Cell of interest centered in the field; brightfield, 40× oil-immersion objective; bone marrow aspirate smear.
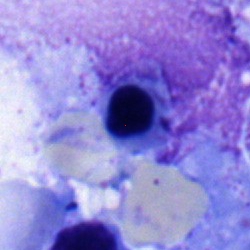
Classification = normoblast.